Bone marrow smear; MGG-stained
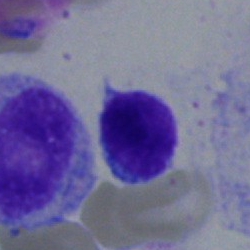
Cell type = lymphocyte.